Bone marrow smear · single-cell crop · May-Grünwald-Giemsa stain:
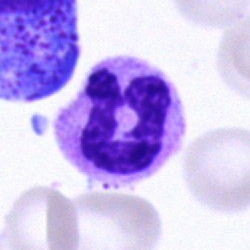

Cell at the center identified as a segmented neutrophil.